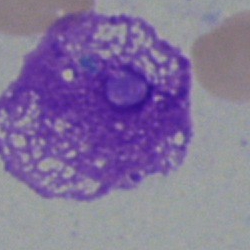

Cell: artifact.